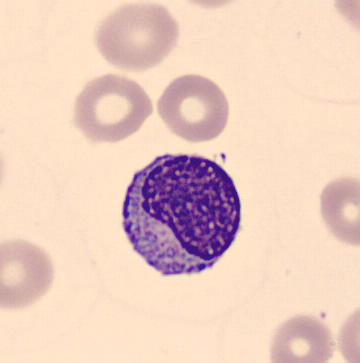 Peripheral blood smear. 360 by 363 pixels.
Morphology — myelocyte.